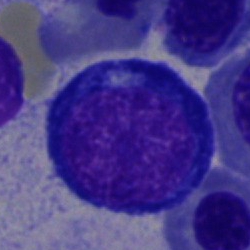

An erythroblast.